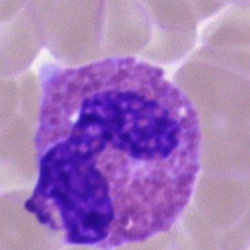
Cell at the center identified as an eosinophilic granulocyte.